May-Grünwald-Giemsa stain · bone marrow smear.
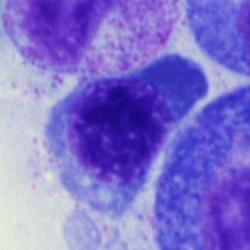Morphology consistent with a normoblast.